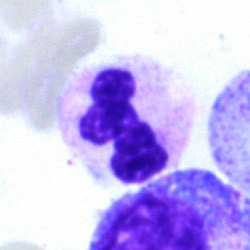

Morphology — neutrophil (segmented).